Bone marrow smear — 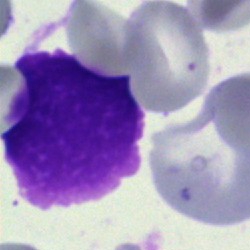 Showing an artifact.